Bone marrow smear:
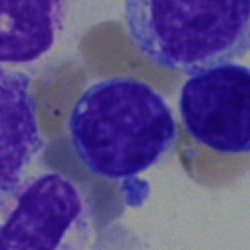 Specimen: bone marrow aspirate smear.
Morphological class: lymphocyte.
Lineage: lymphoid.